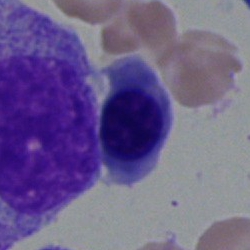 Morphology — nucleated red blood cell.